Bone marrow aspirate smear: 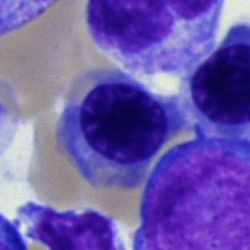 The cell is nucleated red blood cell.